400×400; Romanowsky-type stain; peripheral blood film: 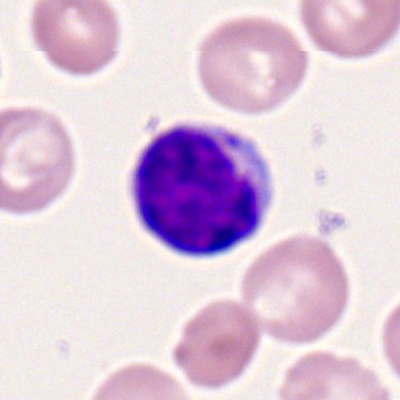
This is a lymphocyte.